Bone marrow aspirate smear; May-Grünwald-Giemsa stain:
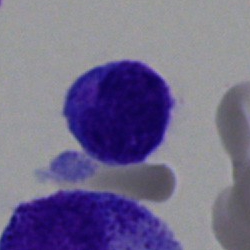

The cell type is lymphocyte.